Bone marrow aspirate smear:
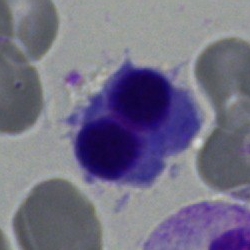 Specimen: bone marrow smear.
Cell type: nucleated red blood cell.